May-Grünwald-Giemsa/Pappenheim stain. Bone marrow smear.
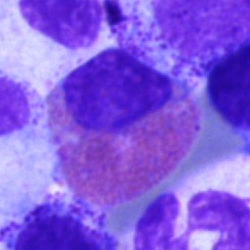 Cell — eosinophil.